Pappenheim-stained · bone marrow smear: 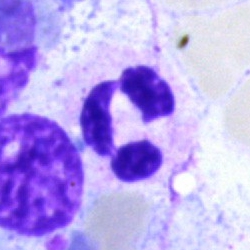
Cell: neutrophil (segmented).